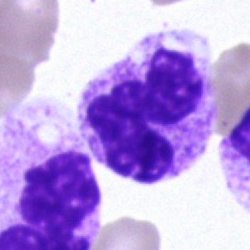 A neutrophil (segmented).